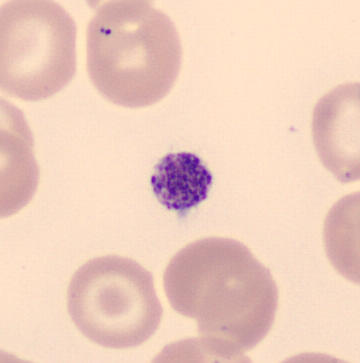

Specimen: peripheral blood film.
Classification: platelet.